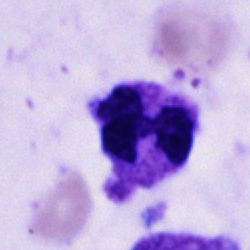

This is a polymorphonuclear neutrophil.